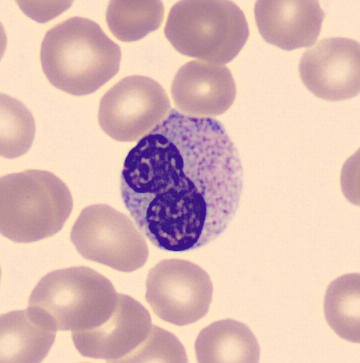 Q: What cell is this?
A: A neutrophil (band). Peripheral blood smear. CellaVision DM96.